Peripheral blood smear:
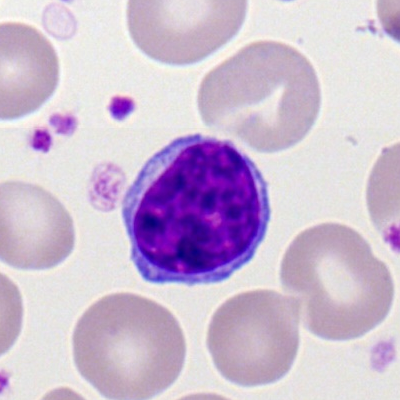 This is a lymphocyte.